Romanowsky-stained · peripheral blood film
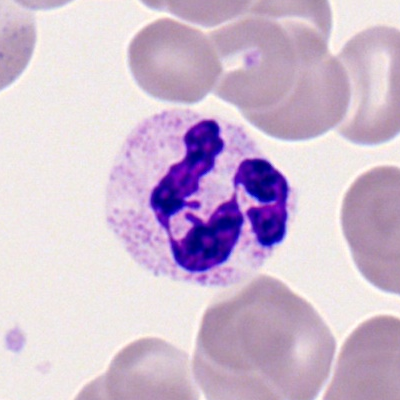Morphology consistent with a polymorphonuclear neutrophil.